Bone marrow smear.
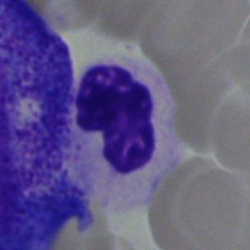
Cell type = band neutrophil.